Bone marrow aspirate smear · May-Grünwald-Giemsa/Pappenheim stain · 250 by 250 pixels.
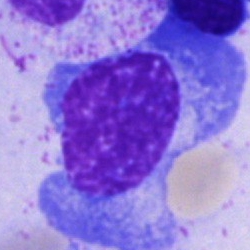
Q: What is shown here?
A: It is a plasma cell.